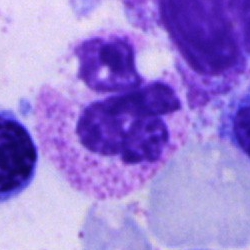 Impression — polymorphonuclear neutrophil.